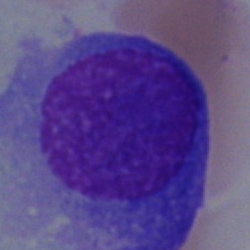

Cell type: plasmacyte.